Bone marrow aspirate smear: 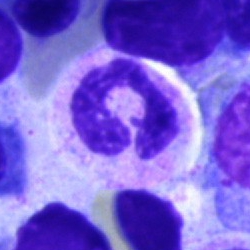Q: What cell is this?
A: A segmented neutrophil.